Cropped around one cell; bone marrow aspirate smear; May-Grünwald-Giemsa stain: 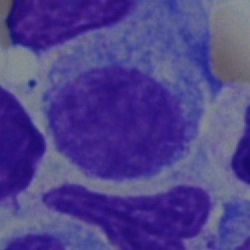
Q: What cell is this?
A: Myelocyte.